Bone marrow smear · 250 by 250 pixels.
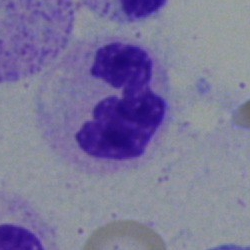

Impression → neutrophil (segmented).